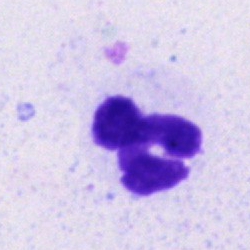

The cell shown is a segmented neutrophil.